Peripheral blood smear
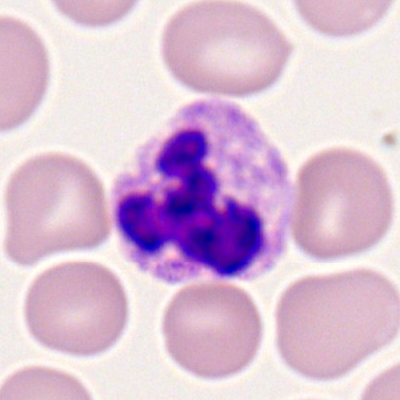Segmented neutrophil.